Bone marrow smear.
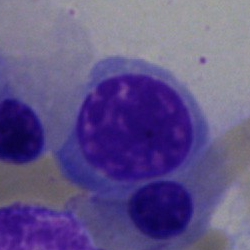Impression — nucleated red blood cell.